Romanowsky stain; peripheral blood smear: 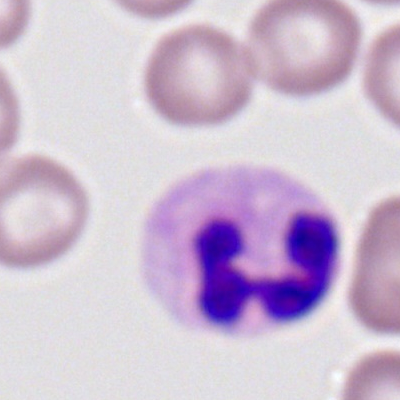

The cell type is segmented neutrophil.